250×250. Bone marrow smear.
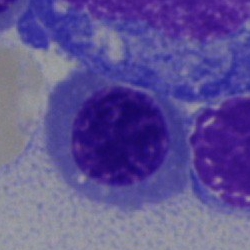

Q: What is the morphological classification of this cell?
A: A normoblast.